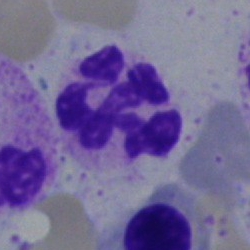Morphology — neutrophil (segmented).